MGG-stained; bone marrow smear; cell of interest centered in the field:
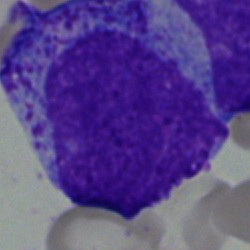A promyelocyte.